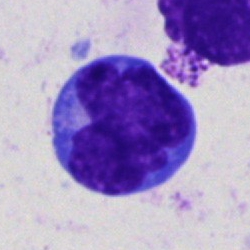
Showing a monocyte.